Bone marrow aspirate smear
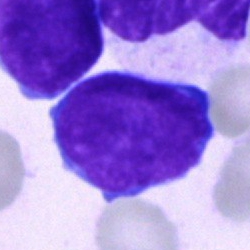Cell at the center identified as a blast.